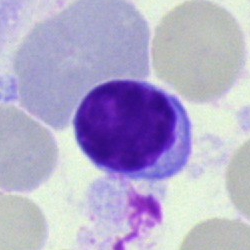Morphology — lymphocyte.